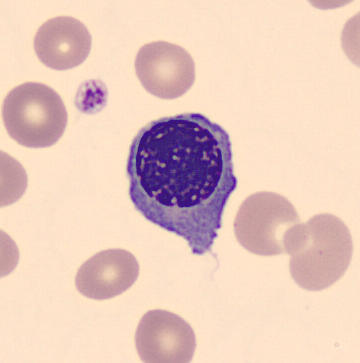Preparation: Peripheral blood smear.
Morphology consistent with a nucleated red cell.